Bone marrow smear
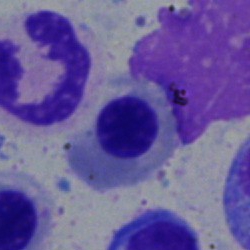

Morphological class — erythroblast.